40× oil immersion. Bone marrow aspirate smear
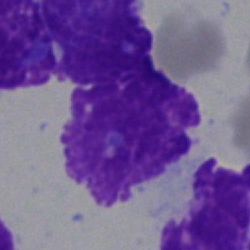
The cell shown is an artifact.